Bone marrow smear — 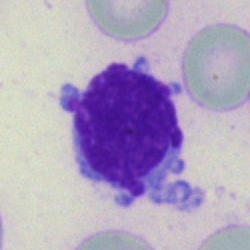
Cell — lymphocyte.